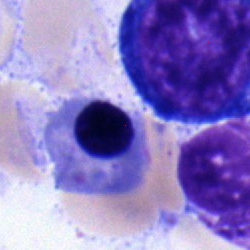 A nucleated red cell on a bone marrow smear.